Bone marrow aspirate smear
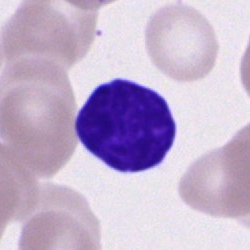The cell is lymphocyte.